Bone marrow aspirate smear: 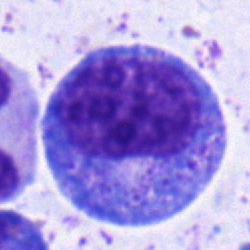Promyelocyte.